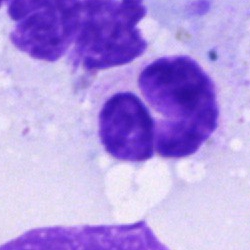Specimen: bone marrow smear.
Classification: neutrophil (segmented).